Bone marrow aspirate smear; May-Grünwald-Giemsa stain
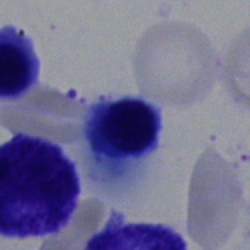

Erythroblast.